Bone marrow aspirate smear
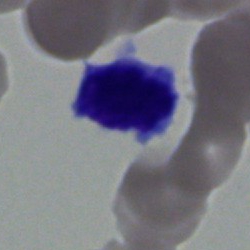 Morphology — lymphocyte.